Field centered on one cell · bone marrow smear — 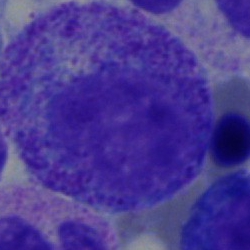

Cell type — promyelocyte.